MGG-stained · bone marrow aspirate smear · 40× objective, oil immersion.
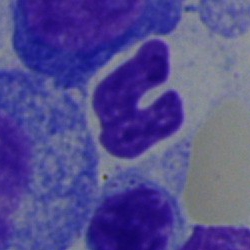 Stab cell.